Bone marrow smear:
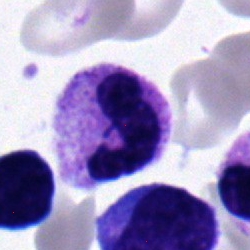
Classification = band neutrophil.